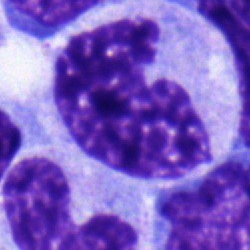 Specimen: bone marrow smear.
Morphological class: metamyelocyte.